Bone marrow smear
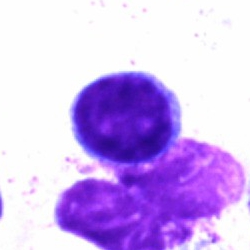

Q: What type of cell is this?
A: It is a lymphocyte.